Bone marrow smear:
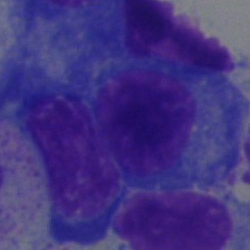 Impression → plasma cell.